Bone marrow smear — 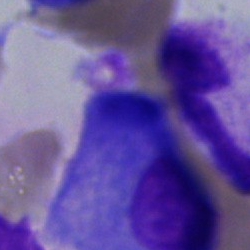Unidentifiable cell.